Bone marrow aspirate smear; brightfield microscopy, 40× oil immersion; May-Grünwald-Giemsa/Pappenheim stain: 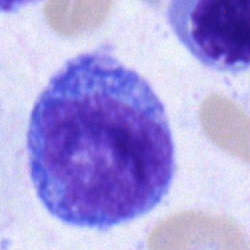 A monocyte.